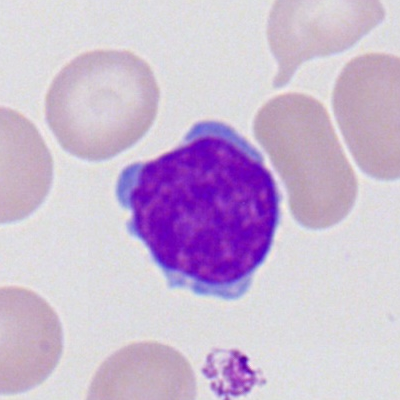 Q: What is shown here?
A: It is a lymphocyte.